400 by 400 pixels. Peripheral blood smear — 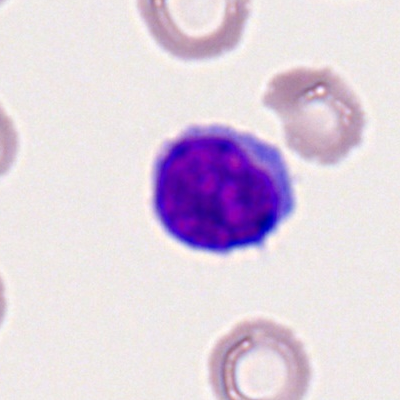
Cell at the center identified as a lymphocyte.